Bone marrow aspirate smear.
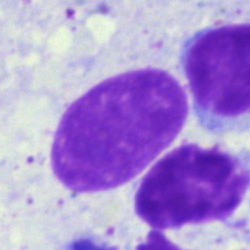

Specimen: bone marrow smear.
Cell: artifact.